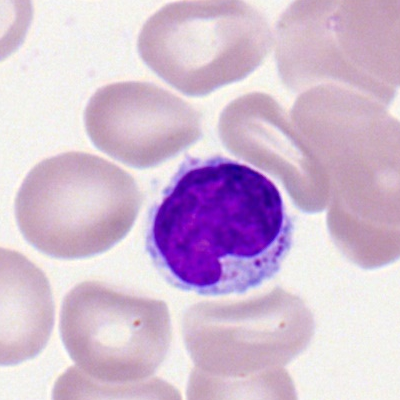Morphology consistent with a typical lymphocyte.